Peripheral blood smear · field centered on one cell:
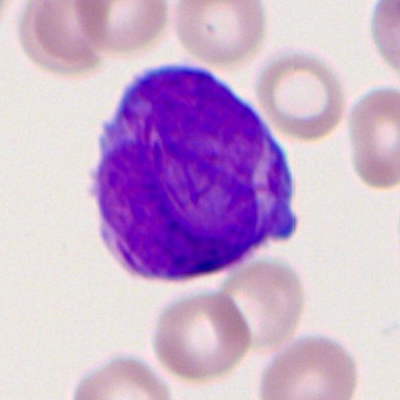The cell type is progranulocyte.